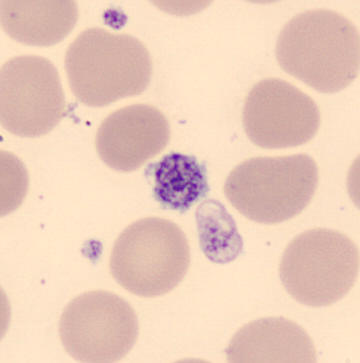 A thrombocyte on a peripheral blood smear.